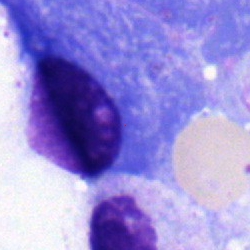The classification is plasmacyte.